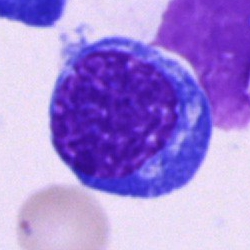Cell type = normoblast.